250×250. May-Grünwald-Giemsa stain. Bone marrow aspirate smear: 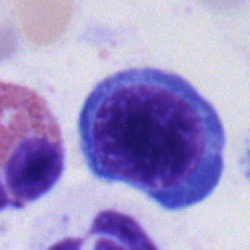The classification is erythroblast.